Bone marrow aspirate smear: 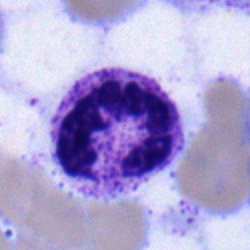
Impression — segmented neutrophil.